Peripheral blood film:
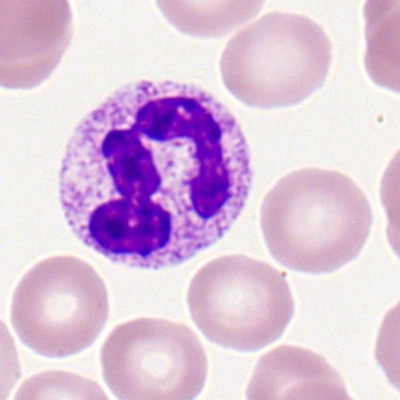
{"cell_type": "polymorphonuclear neutrophil", "lineage": "myeloid"}